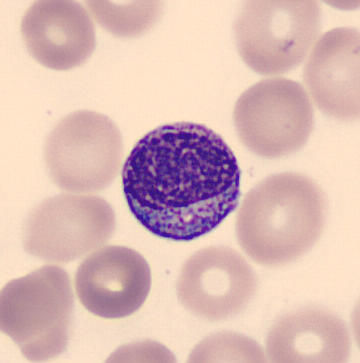Q: What is this?
A: Myelocyte. Image: MGG stain; peripheral blood smear.